Bone marrow aspirate smear; cropped around one cell:
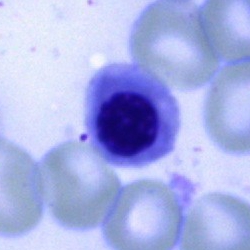Morphology consistent with a normoblast.